Bone marrow smear
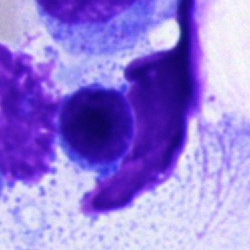 {"cell_type": "lymphocyte"}